Bone marrow smear.
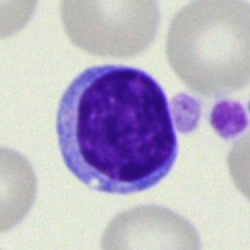Morphology — lymphocyte.